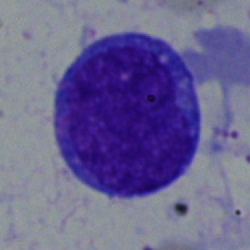The classification is blast.